Bone marrow smear: 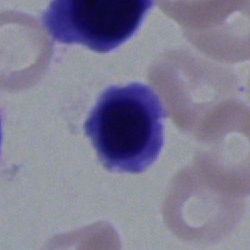 A normoblast.